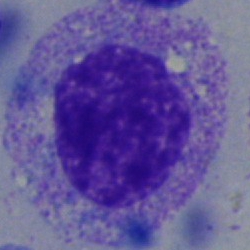Q: What type of cell is this?
A: It is a myelocyte.